Bone marrow smear
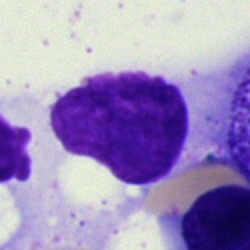 Impression — artefact.